Bone marrow aspirate smear. 250 by 250 pixels. Cell of interest centered in the field — 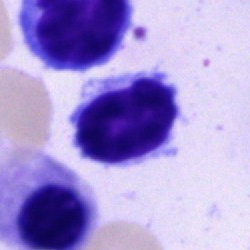

Cell: lymphocyte.